Cell of interest centered in the field. Bone marrow aspirate smear:
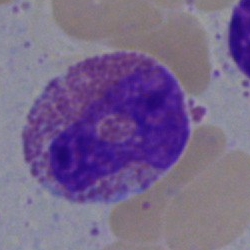
The cell shown is an eosinophil.